Bone marrow aspirate smear:
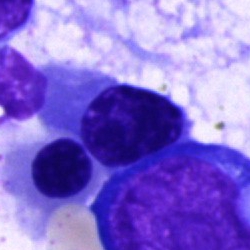
Specimen: bone marrow smear.
Cell type: artifact.